Bone marrow aspirate smear.
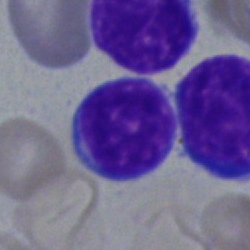

{"cell_type": "lymphocyte", "lineage": "lymphoid"}